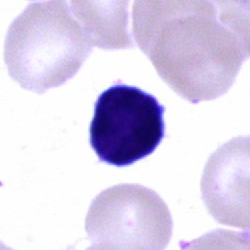

{"cell_type": "lymphocyte"}